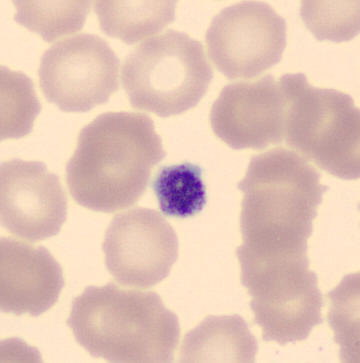

Peripheral blood smear.

{"cell_type": "platelet (thrombocyte)"}